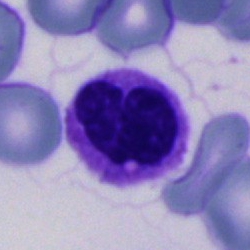Morphology — neutrophil (segmented).